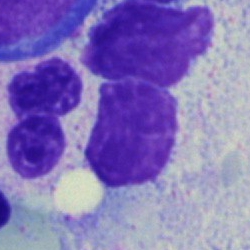

Segmented neutrophil.